Bone marrow aspirate smear — 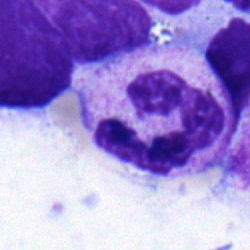

Cell type — segmented neutrophil.